40× objective, oil immersion. Bone marrow smear — 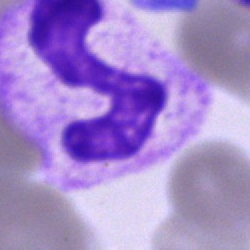 Cell at the center identified as a polymorphonuclear neutrophil.